Bone marrow smear: 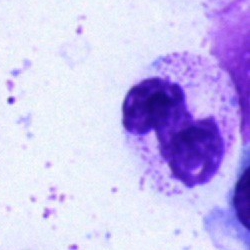
A polymorphonuclear neutrophil.